Brightfield microscopy, 40× oil immersion; field centered on one cell; bone marrow smear
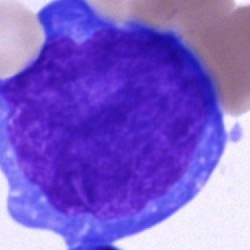Cell at the center identified as a blast.